Bone marrow aspirate smear; May-Grünwald-Giemsa stain
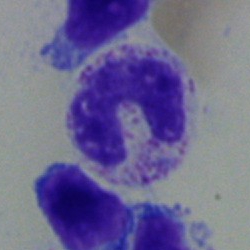
Band neutrophil.